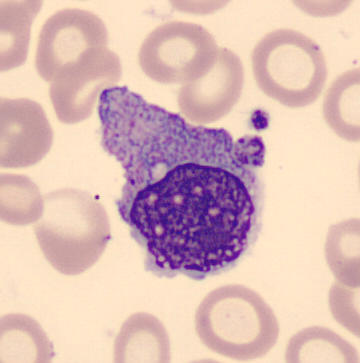 Image: Automated cell imaging (CellaVision DM96). May-Grünwald-Giemsa-stained. Peripheral blood film.

Cell at the center identified as a monocyte.